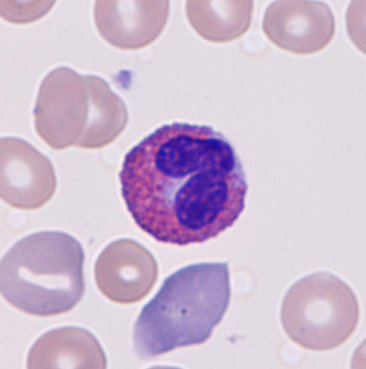Peripheral blood smear showing an eosinophil.